Bone marrow aspirate smear.
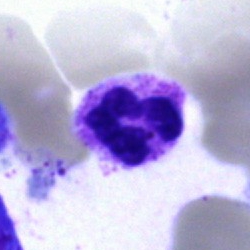
Cell type = neutrophil (segmented).